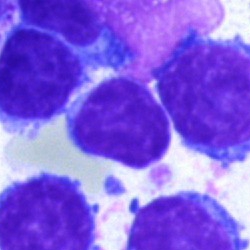

Cell at the center identified as a lymphocyte.